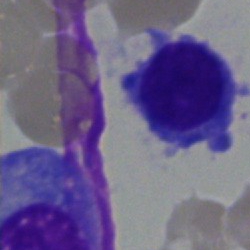
Specimen: bone marrow aspirate smear.
Cell: plasma cell.
Lineage: lymphoid.